Bone marrow smear: 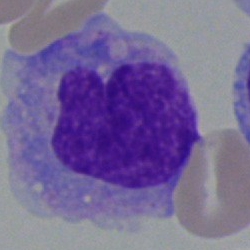 Morphological class — monocyte.